Bone marrow aspirate smear: 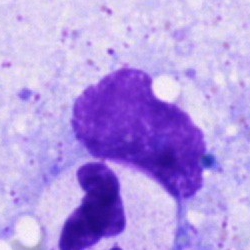 Cell type — artifact.